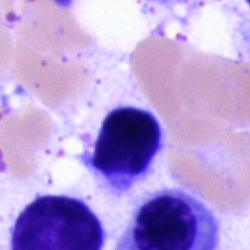
Cell = lymphocyte.